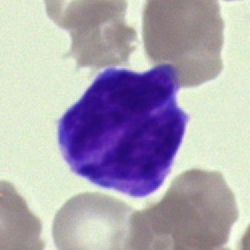 Morphology → lymphocyte.